250×250. Bone marrow smear.
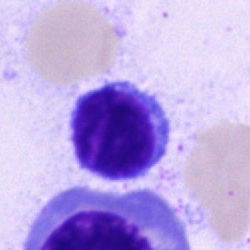
Cell at the center identified as a lymphocyte.